Bone marrow smear: 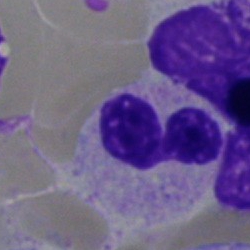

This is a polymorphonuclear neutrophil.